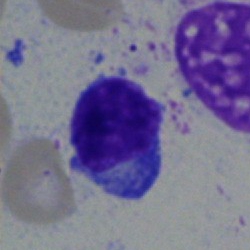 Specimen: bone marrow smear.
Cell: lymphocyte.
Lineage: lymphoid.